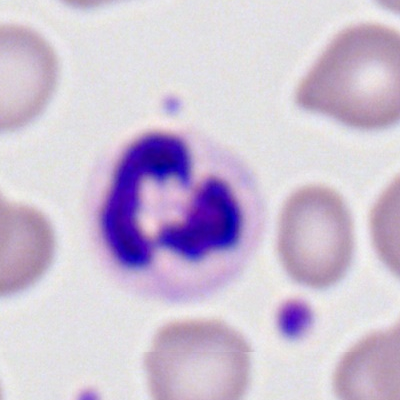
Peripheral blood smear showing a segmented neutrophil.